Peripheral blood film: 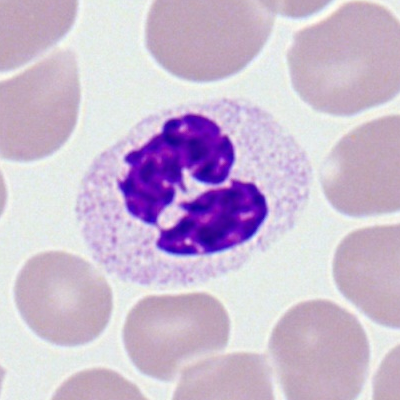 Cell at the center identified as a neutrophil (segmented).